Image size 250×250 · bone marrow smear · Pappenheim-stained
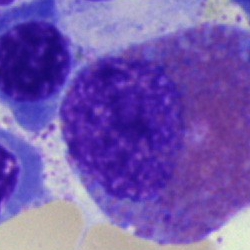
{"cell_type": "eosinophilic granulocyte"}